Cropped around one cell; MGG-stained; bone marrow aspirate smear:
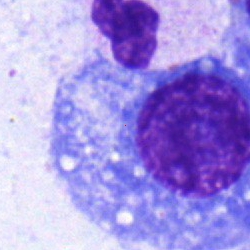The morphological class is plasmacyte.